Single-cell crop. Bone marrow smear:
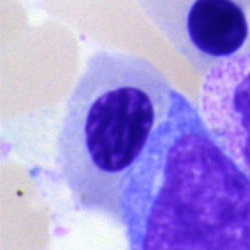
Morphological class — nucleated red cell.